Bone marrow smear. Brightfield microscopy, 40× oil immersion. Cell of interest centered in the field: 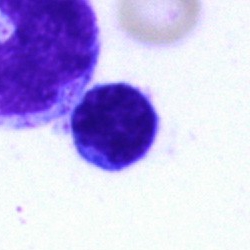 Q: What is the morphological classification of this cell?
A: It is a lymphocyte.